Bone marrow smear · image size 250×250 · brightfield, 40× oil-immersion objective: 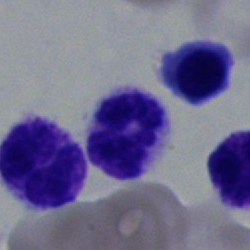The cell is polymorphonuclear neutrophil.